Bone marrow smear.
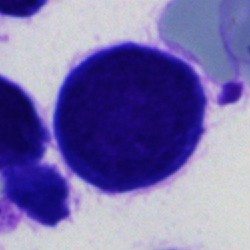Impression → unidentifiable cell.